Bone marrow smear
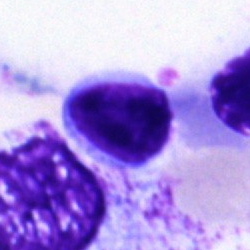Classification = lymphocyte.